May-Grünwald-Giemsa/Pappenheim stain; bone marrow aspirate smear; cell of interest centered in the field.
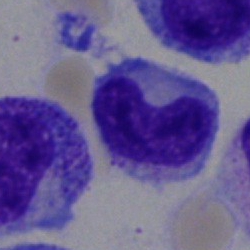 Q: What cell is this?
A: It is a neutrophil (band).